Bone marrow smear.
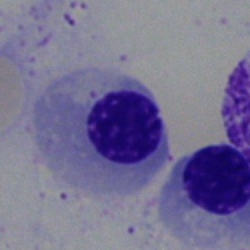 Specimen: bone marrow smear.
Cell: nucleated red cell.
Lineage: erythroid.